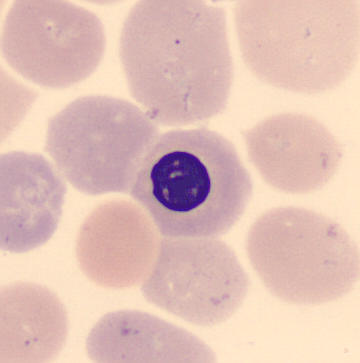
Peripheral blood smear.

Nucleated red blood cell.